Peripheral blood smear:
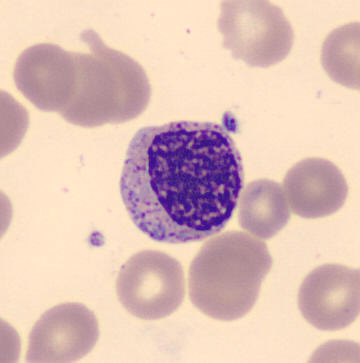
Morphology — myelocyte.